Bone marrow aspirate smear; single-cell crop
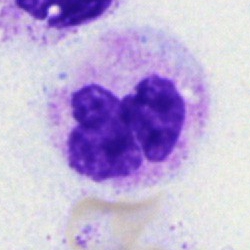

Impression → segmented neutrophil.